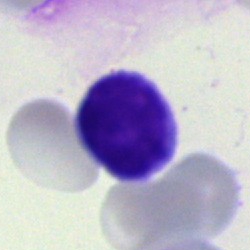Impression → lymphocyte.